Bone marrow aspirate smear:
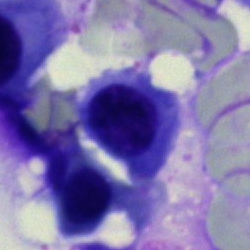 {"cell_type": "nucleated red blood cell", "lineage": "erythroid"}